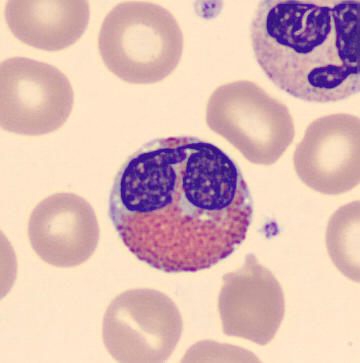Q: Identify the cell.
A: This is an eosinophilic granulocyte.